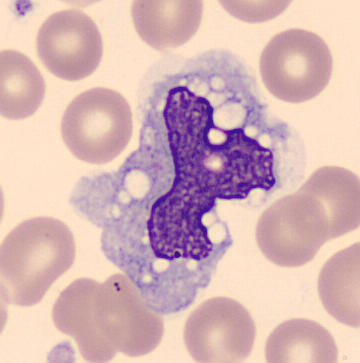
Peripheral blood smear.
Identified as a monocyte.